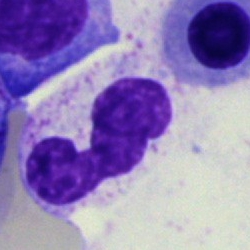
Specimen: bone marrow smear.
Classification: polymorphonuclear neutrophil.